Peripheral blood smear. Romanowsky-type stain: 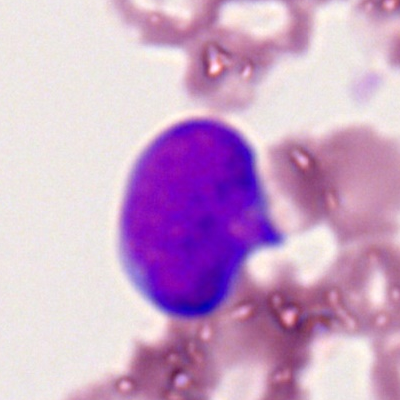 Specimen: peripheral blood film.
Morphological class: myeloid blast.